Bone marrow aspirate smear — 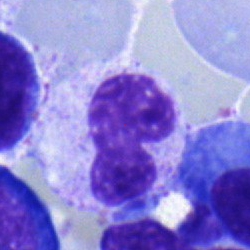Impression — neutrophil (band).